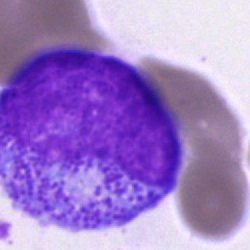Specimen: bone marrow smear.
Classification: promyelocyte.
Lineage: myeloid.